Bone marrow smear. Cropped around one cell: 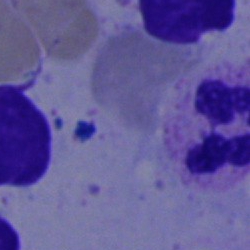 Neutrophil (segmented).